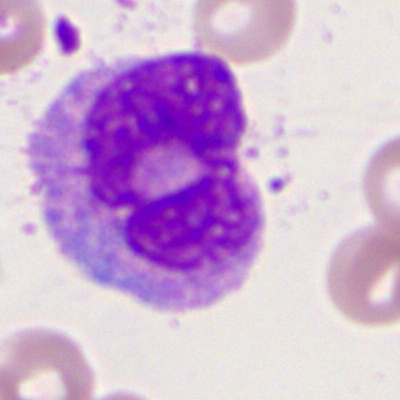A monocyte on a peripheral blood smear.